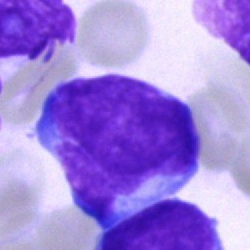

A blast on a bone marrow smear.